Bone marrow aspirate smear
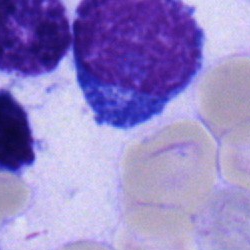
Morphology — proerythroblast.